Bone marrow smear; MGG-stained — 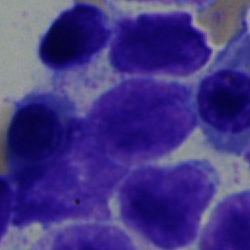
Lymphocyte.